Bone marrow aspirate smear.
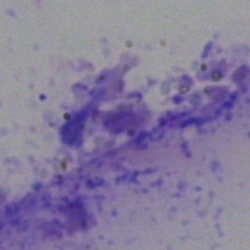 The cell shown is an artifact.